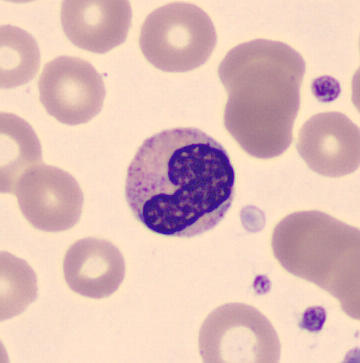

Peripheral blood film.

Showing a neutrophil (band).